Bone marrow smear: 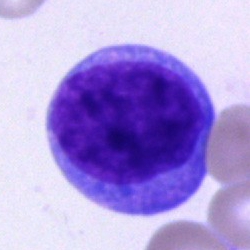Cell: blast.